Bone marrow smear. 250×250 px
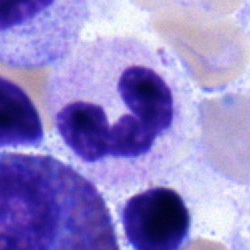 This is a segmented neutrophil.